May-Grünwald-Giemsa/Pappenheim stain. Bone marrow aspirate smear — 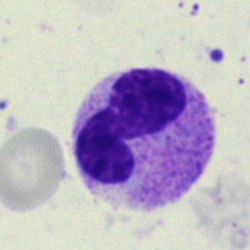Showing a polymorphonuclear neutrophil.